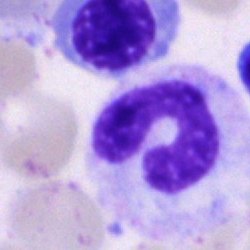 Cell = band-form neutrophil.